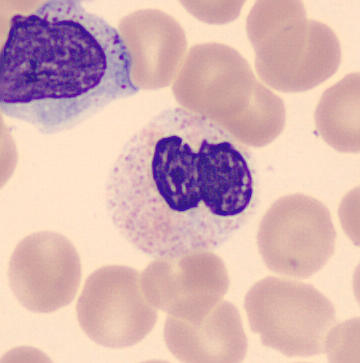Peripheral blood film. Morphology consistent with a neutrophil (segmented).